Bone marrow aspirate smear:
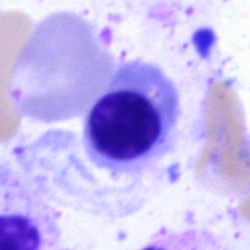Q: Identify the cell.
A: An erythroblast.